Bone marrow smear — 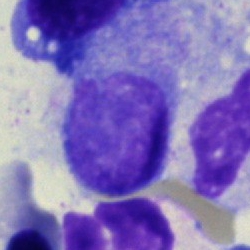

This is an unidentifiable cell.